Cropped around one cell · 40× oil immersion · bone marrow smear: 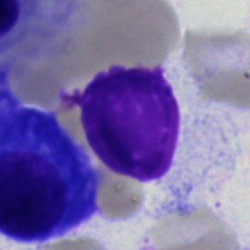

{"cell_type": "artefact"}